Bone marrow aspirate smear.
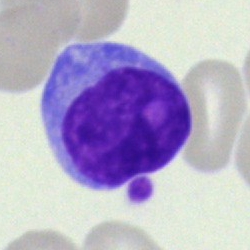

Classification = lymphocyte.